Bone marrow aspirate smear:
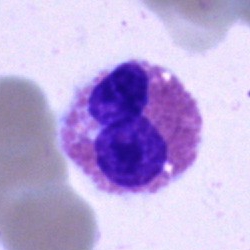Showing an eosinophilic granulocyte.